Bone marrow aspirate smear — 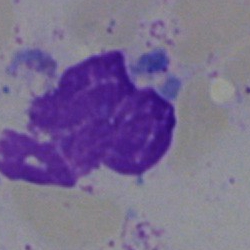
Impression — artifact.